M8 digital microscope (Precipoint), 100× oil immersion; Romanowsky-stained; peripheral blood smear — 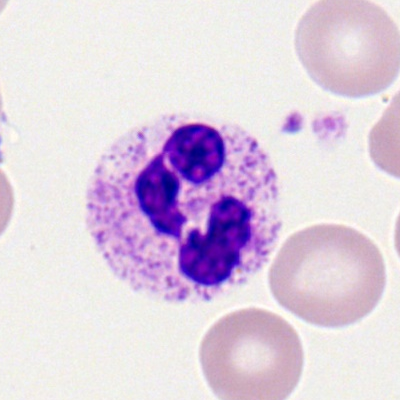
Q: What type of cell is this?
A: This is a polymorphonuclear neutrophil.